Bone marrow aspirate smear · May-Grünwald-Giemsa/Pappenheim stain: 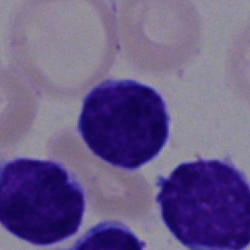 Morphology consistent with a lymphocyte.